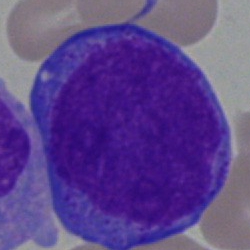 Cell type — blast.